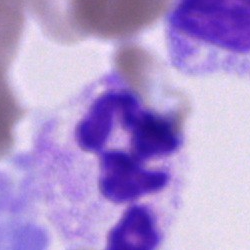

This is a neutrophil (segmented).